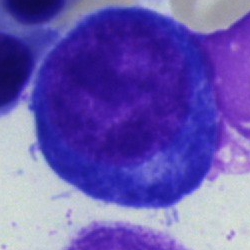

The classification is pronormoblast.